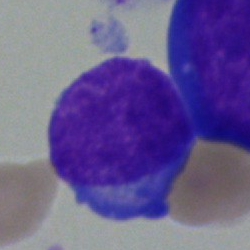
Q: What is shown here?
A: This is a blast.